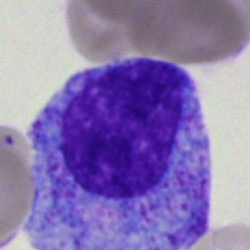 This is a promyelocyte.